Bone marrow smear: 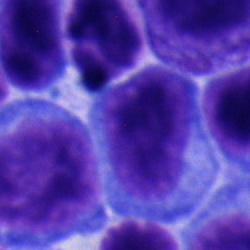

{"cell_type": "lymphocyte", "lineage": "lymphoid"}